Bone marrow smear; Pappenheim-stained — 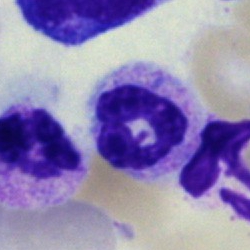The classification is neutrophil (segmented).